Bone marrow smear.
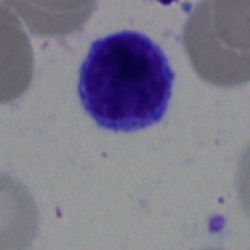Showing a hairy cell.